Bone marrow aspirate smear: 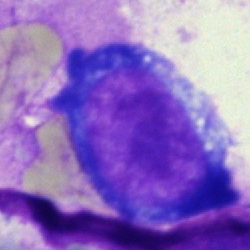 Cell at the center identified as a pronormoblast.